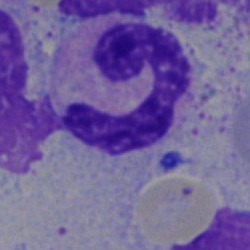
Q: Which cell type is shown here?
A: This is a polymorphonuclear neutrophil.